Bone marrow smear: 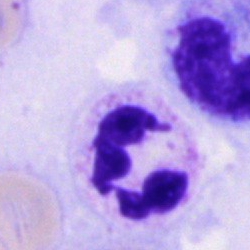Neutrophil (segmented).